Imaged on a CellaVision DM96 analyser · peripheral blood film: 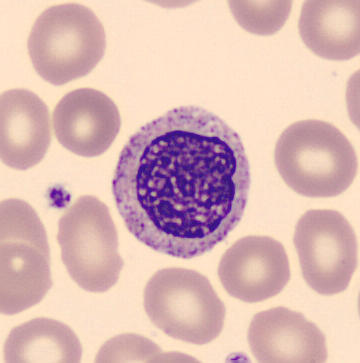Specimen: peripheral blood smear.
Cell: myelocyte.